100× objective, oil immersion · 400 by 400 pixels · peripheral blood film
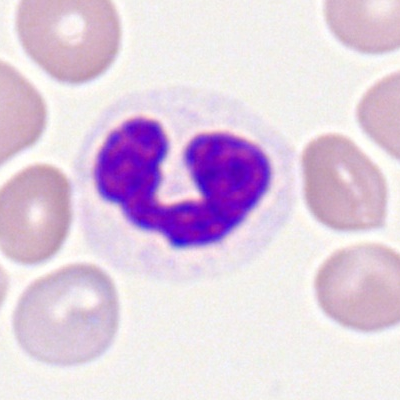 The cell is polymorphonuclear neutrophil.